Cropped around one cell · May-Grünwald-Giemsa/Pappenheim stain · bone marrow smear — 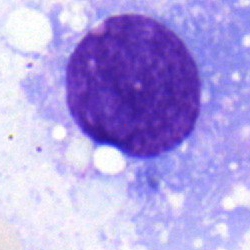
Q: Which cell type is shown here?
A: A plasmacyte.